Bone marrow smear · May-Grünwald-Giemsa stain: 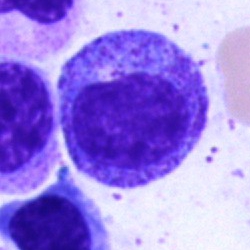
Morphology consistent with a promyelocyte.